Bone marrow smear
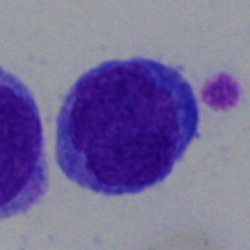
This is a blast.